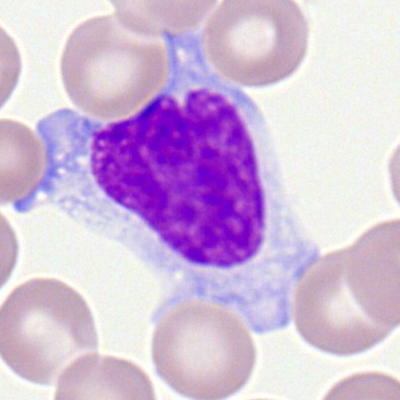
Cell at the center identified as a lymphocyte.